Pappenheim-stained; bone marrow smear; image size 250×250 — 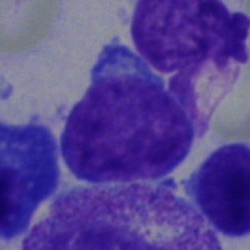Morphology — blast.